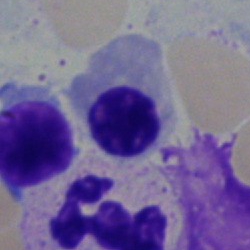
Q: What is the morphological classification of this cell?
A: Nucleated red blood cell.